Pappenheim-stained. Bone marrow aspirate smear — 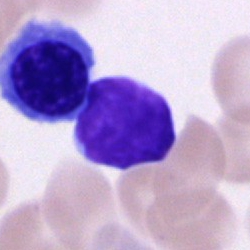
Q: What is shown here?
A: A lymphocyte.